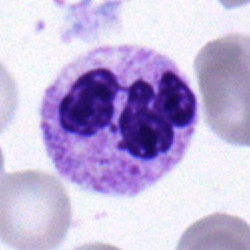 Cell — polymorphonuclear neutrophil.